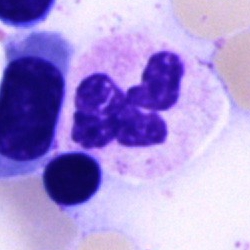 Specimen: bone marrow aspirate smear.
Cell type: segmented neutrophil.
Lineage: myeloid.